Bone marrow aspirate smear:
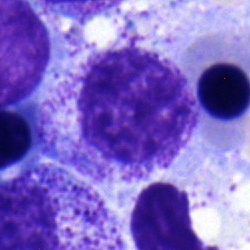Specimen: bone marrow aspirate smear.
Cell: myelocyte.